Brightfield, 40× oil-immersion objective · bone marrow smear · May-Grünwald-Giemsa stain — 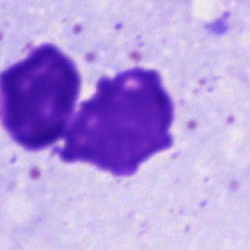

Specimen: bone marrow smear.
Cell type: artifact.